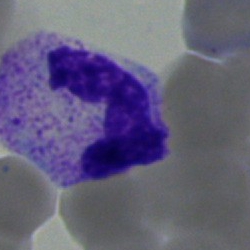This is a neutrophil (segmented).